Bone marrow aspirate smear.
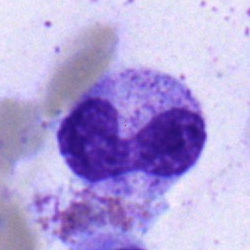

Cell at the center identified as a neutrophil (band).